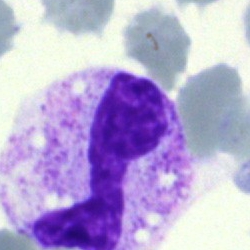 Morphology consistent with a segmented neutrophil.